Bone marrow smear
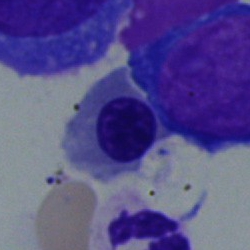

Morphology consistent with a nucleated red blood cell.